Bone marrow aspirate smear.
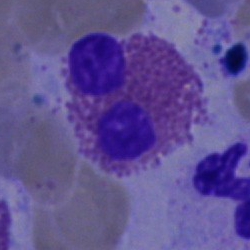
Q: What is the morphological classification of this cell?
A: Eosinophilic granulocyte.